Peripheral blood film; image size 400×400; single-cell crop.
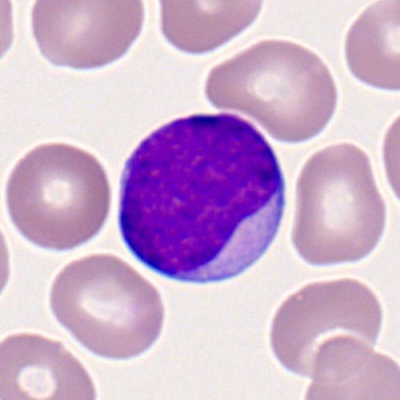 Cell — myeloid blast.